250×250 px. Bone marrow smear. Single-cell crop — 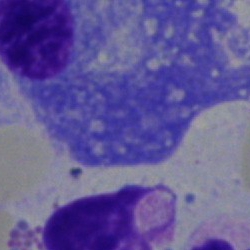

Morphological class = plasmacyte.